Bone marrow smear — 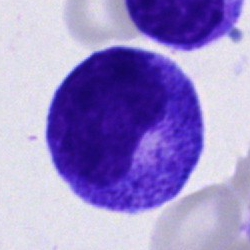The cell type is progranulocyte.